Bone marrow smear.
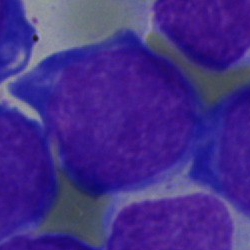 Specimen: bone marrow aspirate smear.
Classification: blast.